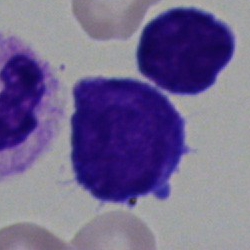

Single-cell crop from a bone marrow smear: blast.